Bone marrow smear; 40× oil immersion.
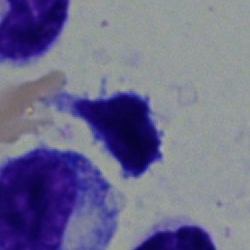
Impression → lymphocyte.